Bone marrow smear.
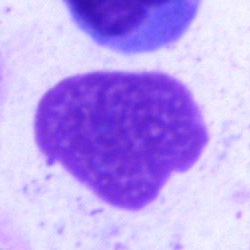 Showing an artefact.